40× oil immersion · bone marrow smear: 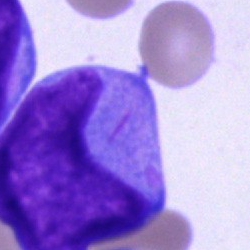

Showing a blast.